Bone marrow smear.
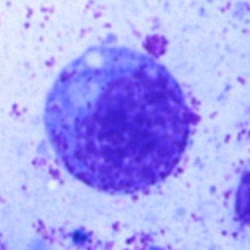
A lymphocyte.